May-Grünwald-Giemsa/Pappenheim stain; cell of interest centered in the field; bone marrow aspirate smear
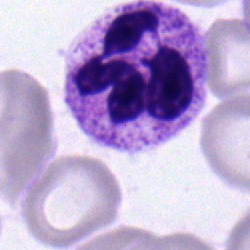
The morphological class is segmented neutrophil.